Bone marrow aspirate smear · cropped around one cell:
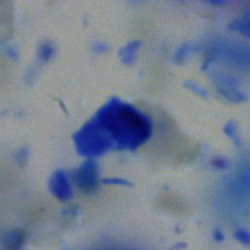Cell type = artefact.